Pappenheim-stained; bone marrow aspirate smear:
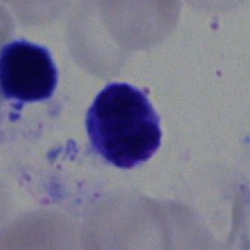

The cell shown is a lymphocyte.